Bone marrow smear: 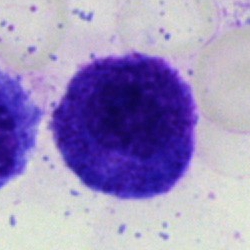

Q: Identify the cell.
A: It is a progranulocyte.